Bone marrow aspirate smear; image size 250×250: 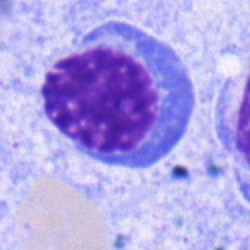
This is a nucleated red cell.